Bone marrow smear — 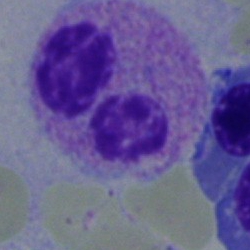

Segmented neutrophil.